Bone marrow smear; May-Grünwald-Giemsa stain: 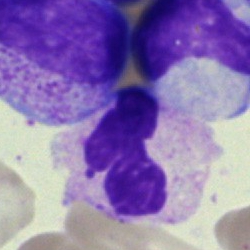Morphological class — neutrophil (segmented).